250 by 250 pixels · bone marrow smear.
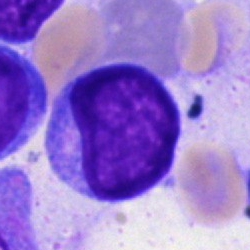Q: What cell is this?
A: It is a blast.